Peripheral blood film — 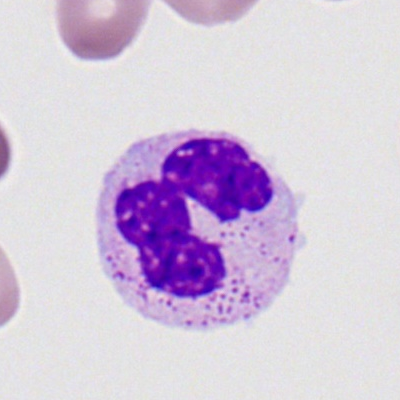

Cell at the center identified as a neutrophil (segmented).